Peripheral blood film.
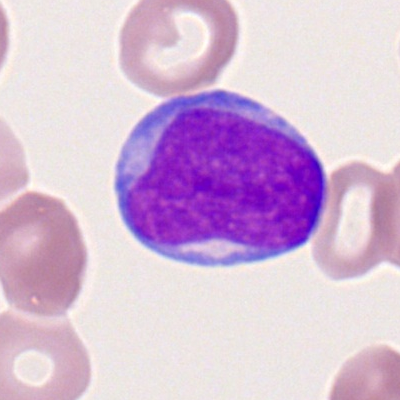Specimen: peripheral blood smear.
Cell: myeloid blast.